Bone marrow aspirate smear:
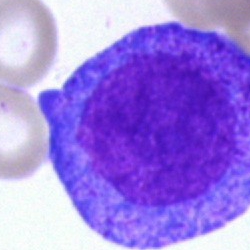

The cell is progranulocyte.